Bone marrow smear:
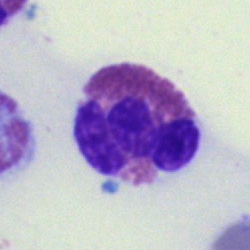
Eosinophilic granulocyte.